Bone marrow smear
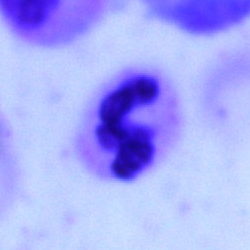The cell shown is a polymorphonuclear neutrophil.